Bone marrow aspirate smear — 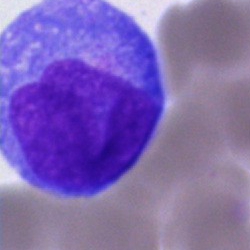Cell type = blast.